Peripheral blood film:
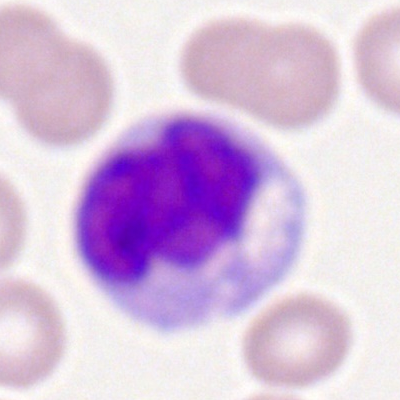

Monocyte.